Bone marrow smear:
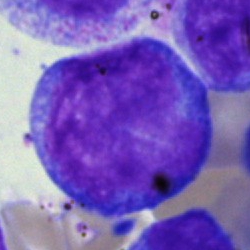 Q: What is the morphological classification of this cell?
A: Pronormoblast.